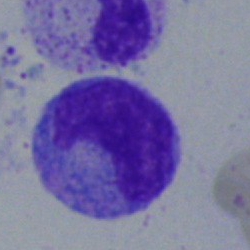

Morphology → metamyelocyte.